Bone marrow smear: 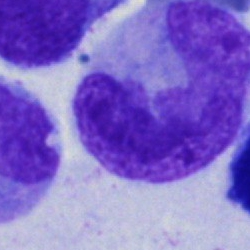 The cell shown is a neutrophil (band).